Single-cell crop · image size 250×250 · bone marrow smear: 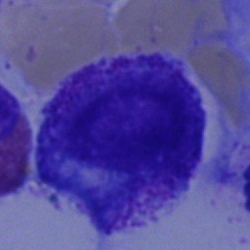 Morphology consistent with a promyelocyte.